Bone marrow aspirate smear:
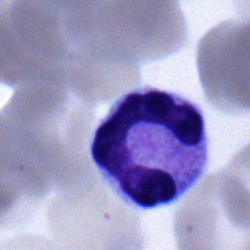

Impression — stab cell.